Peripheral blood smear
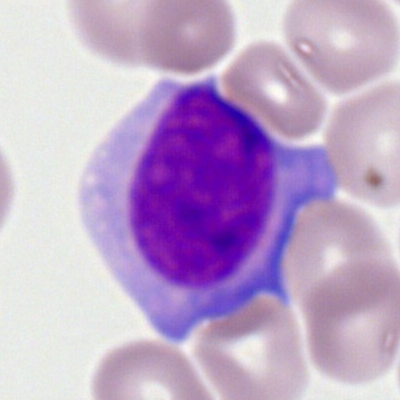
A myeloid blast.